Bone marrow aspirate smear.
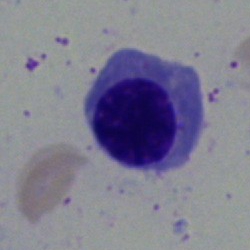Morphological class = normoblast.